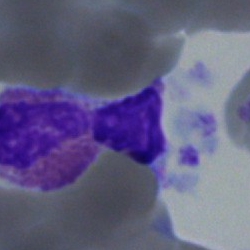 An eosinophilic granulocyte on a bone marrow smear.